Image size 400×400 · single-cell crop · peripheral blood film — 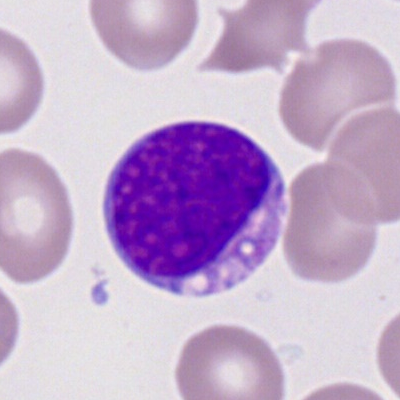 The cell shown is a myeloid blast.